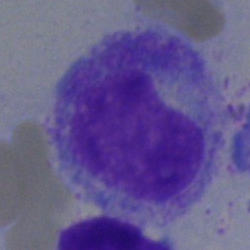
Specimen: bone marrow smear.
Morphological class: metamyelocyte.
Lineage: myeloid.